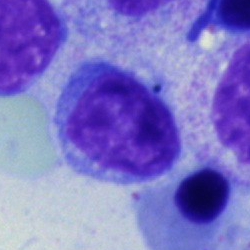 Cell type = lymphocyte.